Bone marrow aspirate smear; cell of interest centered in the field
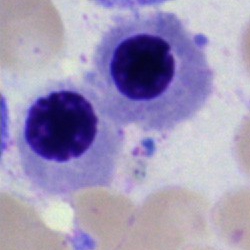

Q: What is shown here?
A: This is a basophil.